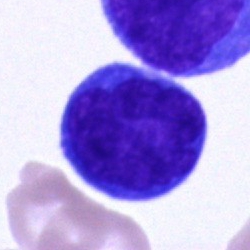Q: What cell is this?
A: A blast cell.